Bone marrow aspirate smear
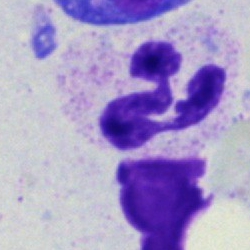 Morphology — polymorphonuclear neutrophil.